May-Grünwald-Giemsa/Pappenheim stain; bone marrow aspirate smear.
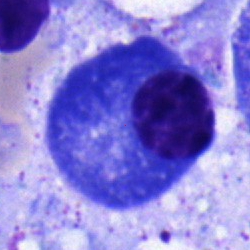
Morphology — plasma cell.